Peripheral blood film; brightfield, 100× oil-immersion objective
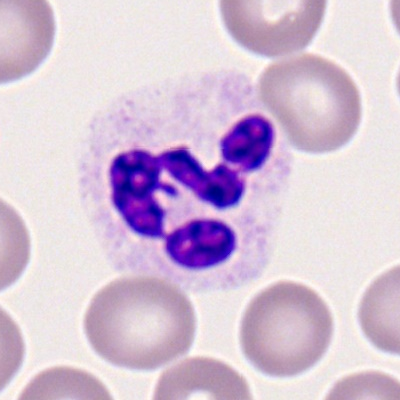
Impression → segmented neutrophil.